Bone marrow aspirate smear.
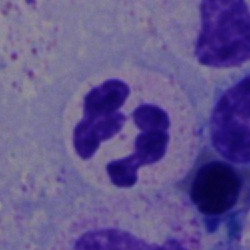
This is a polymorphonuclear neutrophil.